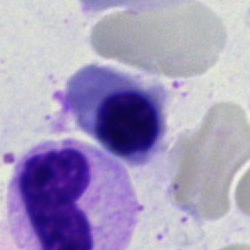

Classification — normoblast.